40× objective, oil immersion. Bone marrow smear — 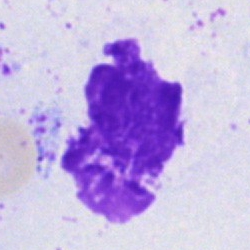
Cell type: artefact.